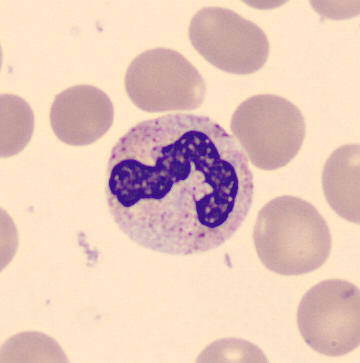

Peripheral blood film. Morphology → band neutrophil.